Bone marrow smear: 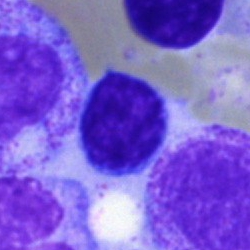

The cell is lymphocyte.